Bone marrow smear.
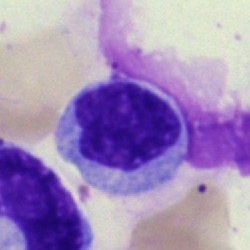 A lymphocyte.